Bone marrow smear: 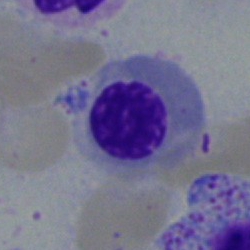

Morphology consistent with an erythroblast.